Bone marrow smear; 40× oil immersion; May-Grünwald-Giemsa/Pappenheim stain
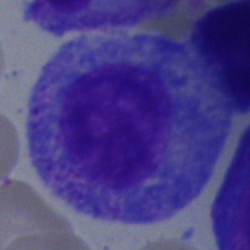Specimen: bone marrow smear.
Morphological class: promyelocyte.